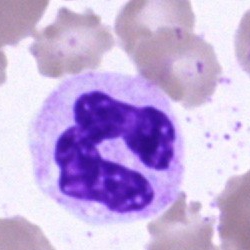

The cell type is segmented neutrophil.